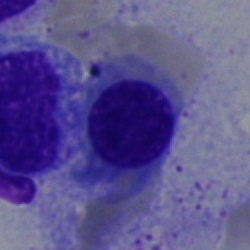Cell at the center identified as an erythroblast.